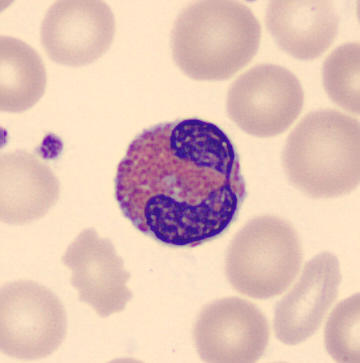Q: What is shown here?
A: It is an eosinophil. Acquisition: Peripheral blood film.